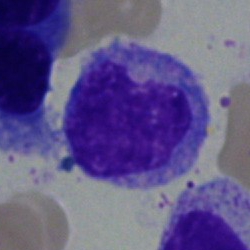

The cell is monocyte.